Bone marrow aspirate smear:
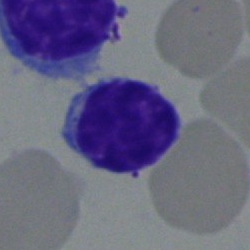{"cell_type": "lymphocyte", "lineage": "lymphoid"}